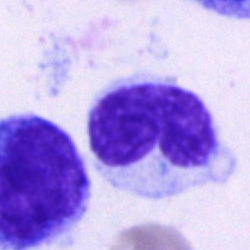 Cell: metamyelocyte.